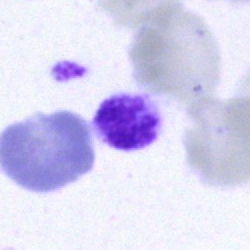Q: What is shown here?
A: Artifact.